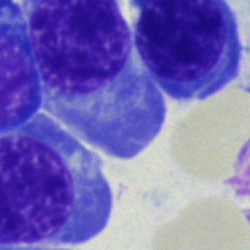
This is a normoblast.